Bone marrow smear · brightfield, 40× oil-immersion objective:
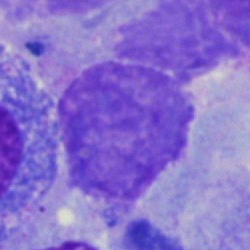
Morphological class = artifact.